Pappenheim-stained · bone marrow aspirate smear: 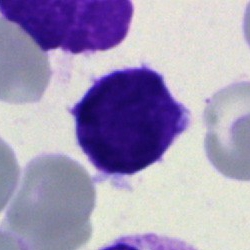

Specimen: bone marrow aspirate smear.
Classification: lymphocyte.
Lineage: lymphoid.